Brightfield, 40× oil-immersion objective; MGG-stained; bone marrow aspirate smear.
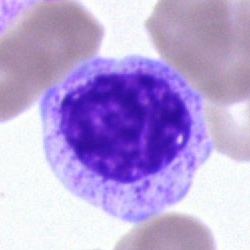 Specimen: bone marrow smear.
Classification: polymorphonuclear neutrophil.